Bone marrow aspirate smear — 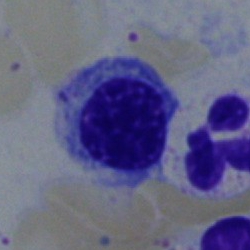This is a nucleated red cell.